Bone marrow smear: 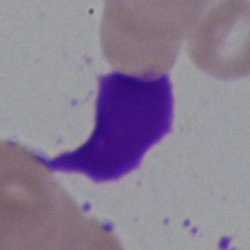Classification: artefact.